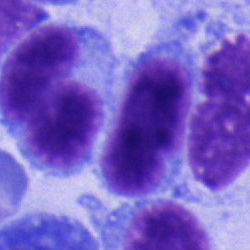 Specimen: bone marrow smear.
Cell: lymphocyte.
Lineage: lymphoid.